Peripheral blood film.
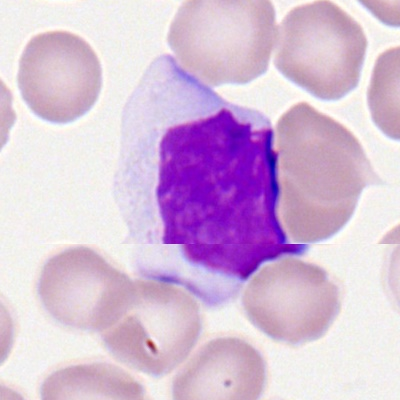

Q: What is shown here?
A: This is a typical lymphocyte.